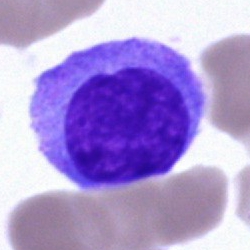

Specimen: bone marrow aspirate smear.
Classification: blast.